Bone marrow aspirate smear:
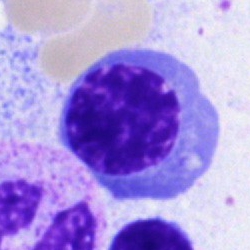

Morphology consistent with a nucleated red blood cell.